Bone marrow smear
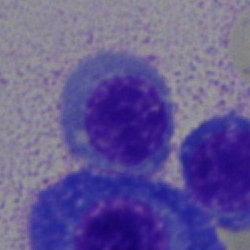

A nucleated red cell.